Peripheral blood film:
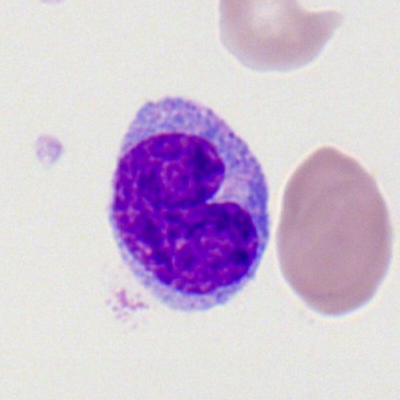 Cell at the center identified as a monocyte.